Bone marrow smear: 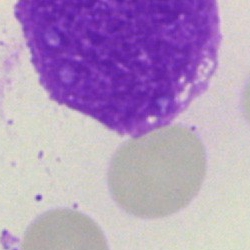 Cell at the center identified as an artifact.